250×250 · bone marrow aspirate smear · 40× objective, oil immersion:
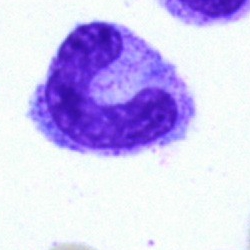
Morphology — stab cell.